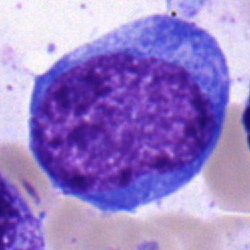
Q: What cell is this?
A: Blast cell.